250×250 px; bone marrow aspirate smear
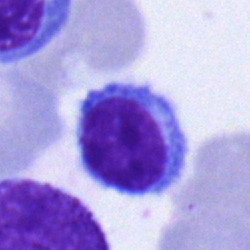 Q: What is the morphological classification of this cell?
A: Lymphocyte.